250 by 250 pixels. Bone marrow aspirate smear. Pappenheim-stained
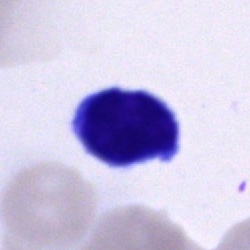 Specimen: bone marrow smear.
Classification: lymphocyte.